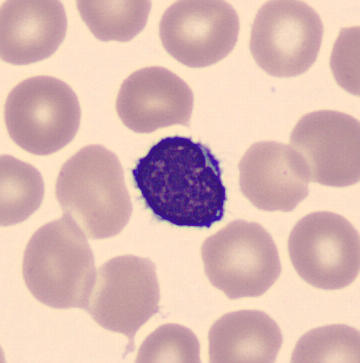 Peripheral blood smear. Morphology → lymphocyte.